40× objective, oil immersion · bone marrow aspirate smear:
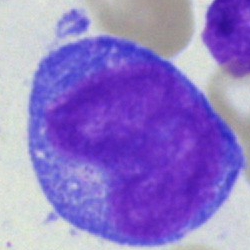

Cell at the center identified as a monocyte.